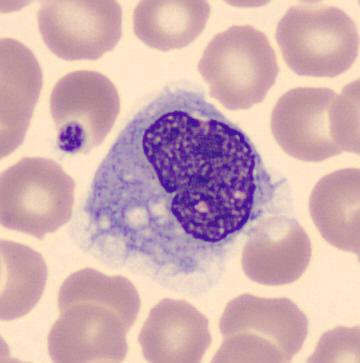
A monocyte. Image: Peripheral blood smear.